Brightfield, 40× oil-immersion objective · bone marrow smear
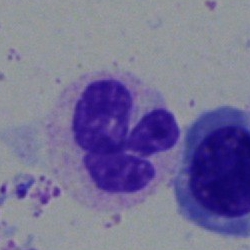A polymorphonuclear neutrophil.